Bone marrow smear
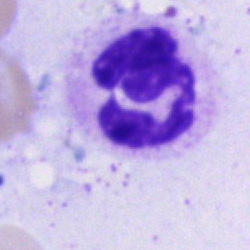
Q: What type of cell is this?
A: It is a segmented neutrophil.